40× objective, oil immersion · bone marrow smear · 250 by 250 pixels
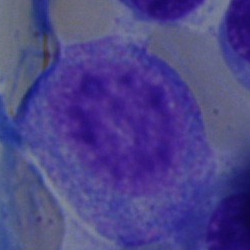 Q: What is shown here?
A: Promyelocyte.